Bone marrow smear — 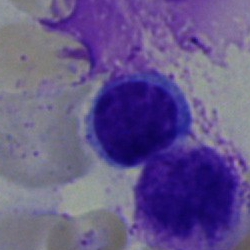
Classification — lymphocyte.